Bone marrow smear · brightfield, 40× oil-immersion objective
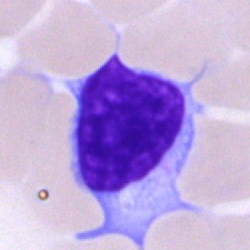

The morphological class is lymphocyte.